Brightfield microscopy, 40× oil immersion; bone marrow aspirate smear; field centered on one cell — 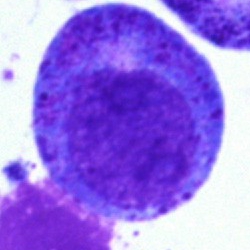Promyelocyte.